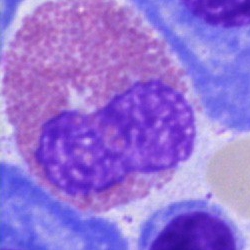 Morphology → eosinophilic granulocyte.